40× oil immersion; 250×250; bone marrow smear.
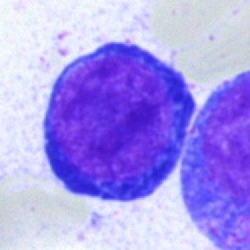
Morphological class — nucleated red blood cell.